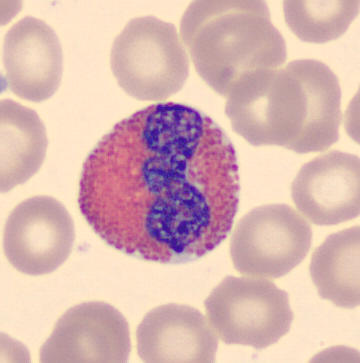 {"cell_type": "eosinophil", "lineage": "myeloid"}